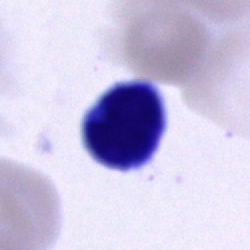
Impression — lymphocyte.